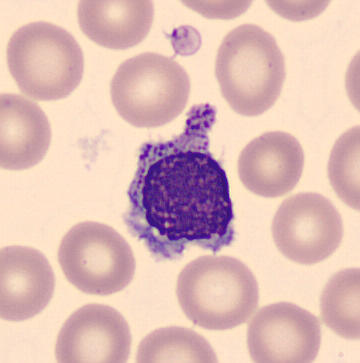 Peripheral blood smear · imaged on a CellaVision DM96 analyser. Cell = lymphocyte.